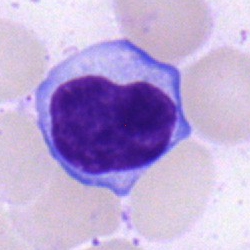
Specimen: bone marrow smear.
Cell type: lymphocyte.
Lineage: lymphoid.